Bone marrow smear · 40× objective, oil immersion:
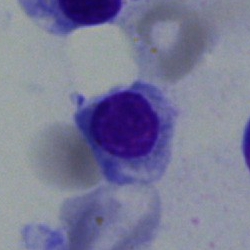

Morphology consistent with an erythroblast.